Peripheral blood smear.
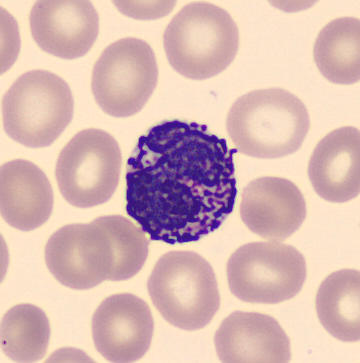 {"cell_type": "basophil"}